Bone marrow aspirate smear:
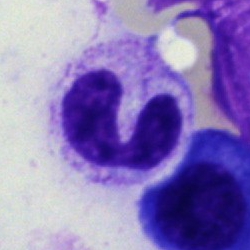
Q: Which cell type is shown here?
A: This is a polymorphonuclear neutrophil.